Bone marrow aspirate smear.
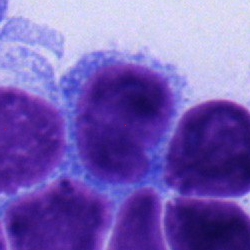

This is a lymphocyte.